Bone marrow aspirate smear; cropped around one cell:
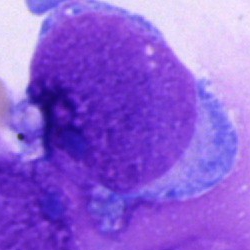Showing an unidentifiable cell.